Bone marrow aspirate smear
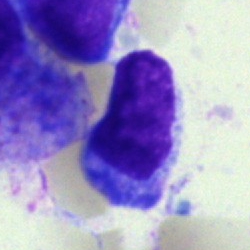
Morphology → lymphocyte.